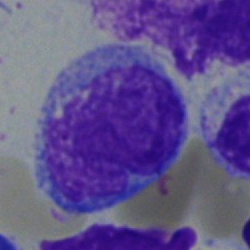
A blast on a bone marrow smear.